Bone marrow smear
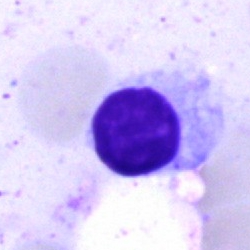Cell at the center identified as a lymphocyte.